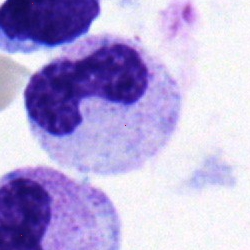 Specimen: bone marrow smear.
Cell type: band neutrophil.